Bone marrow aspirate smear; image size 250×250:
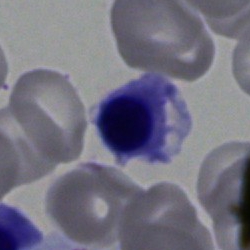
Cell type — nucleated red blood cell.